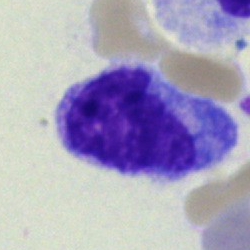
Q: What type of cell is this?
A: This is a monocyte.